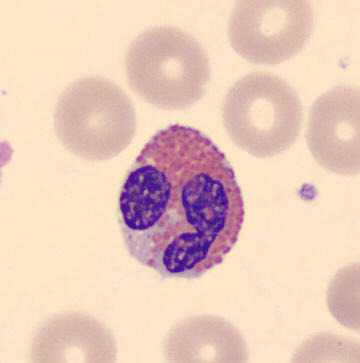

Morphology → eosinophil.